Bone marrow aspirate smear:
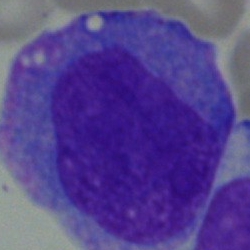
The classification is blast.